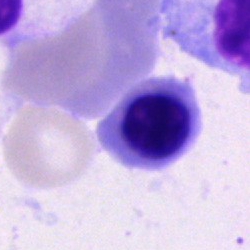 Nucleated red cell.